Bone marrow aspirate smear:
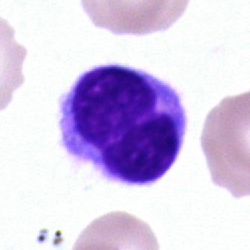

Cell = lymphocyte.